40× oil immersion · bone marrow aspirate smear · May-Grünwald-Giemsa stain:
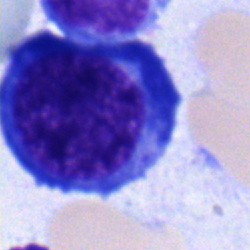 Q: What type of cell is this?
A: Erythroblast.